Bone marrow aspirate smear — 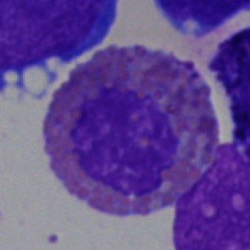

Specimen: bone marrow aspirate smear.
Classification: eosinophil.
Lineage: myeloid.